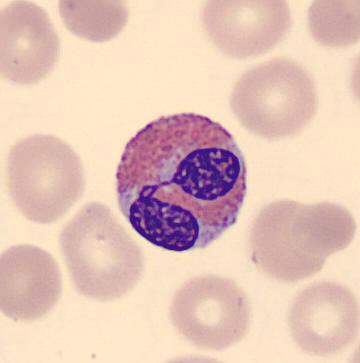
Specimen: peripheral blood film.
Cell type: eosinophilic granulocyte.
Lineage: myeloid. 360×363; automated cell imaging (CellaVision DM96).